Cropped around one cell; bone marrow aspirate smear.
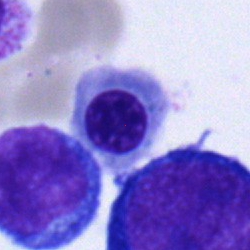Q: Identify the cell.
A: It is a normoblast.